Brightfield microscopy, 40× oil immersion. Bone marrow smear.
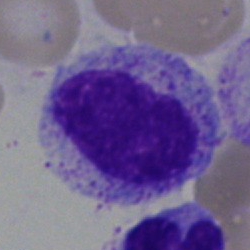
Impression → metamyelocyte.